Bone marrow smear: 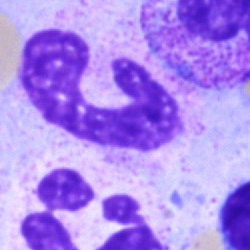 Morphology consistent with a band neutrophil.